Bone marrow aspirate smear:
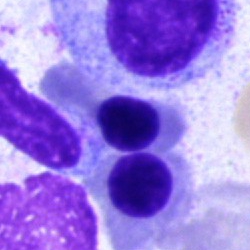
An erythroblast.